Bone marrow smear · 250×250 — 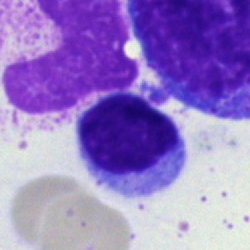
A lymphocyte.